40× oil immersion; bone marrow aspirate smear:
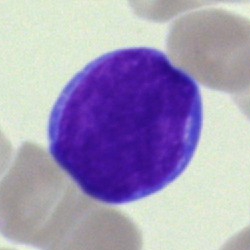 Q: What type of cell is this?
A: A blast cell.